Bone marrow aspirate smear · MGG-stained
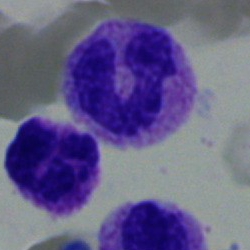

Q: Identify the cell.
A: This is a stab cell.